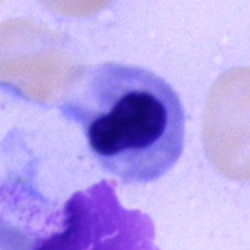

Cell: erythroblast.